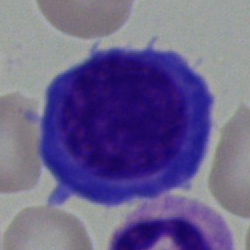
Specimen: bone marrow aspirate smear.
Classification: nucleated red cell.
Lineage: erythroid.